Bone marrow aspirate smear: 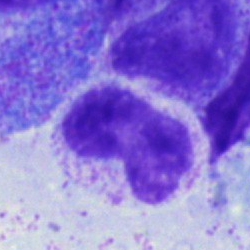

Morphology consistent with a band-form neutrophil.